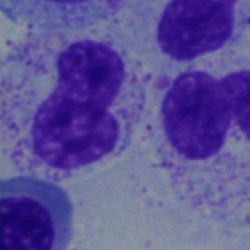{"cell_type": "stab cell"}